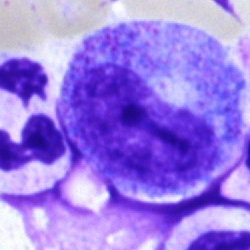{"cell_type": "promyelocyte"}